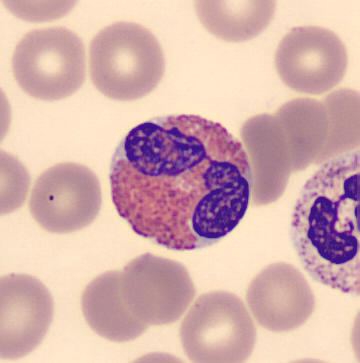
The cell shown is an eosinophil.